Bone marrow smear · 250×250 px:
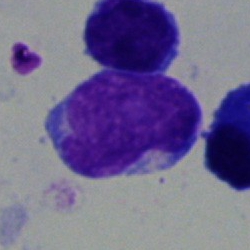

Specimen: bone marrow smear.
Morphological class: blast cell.